Bone marrow aspirate smear · May-Grünwald-Giemsa stain · 250×250: 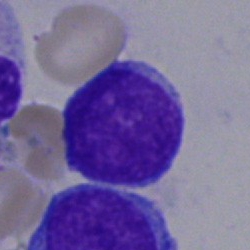
{"cell_type": "blast"}